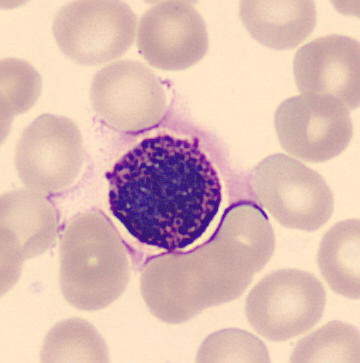 Classification — basophil.
Peripheral blood smear.